Field centered on one cell; bone marrow aspirate smear.
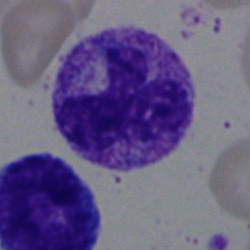 Showing a segmented neutrophil.